May-Grünwald-Giemsa stain; bone marrow smear.
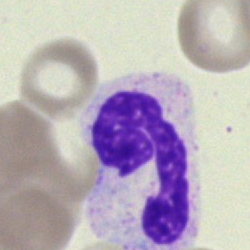Cell type: segmented neutrophil.